40× oil immersion. Bone marrow aspirate smear: 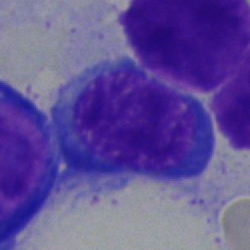
A normoblast.